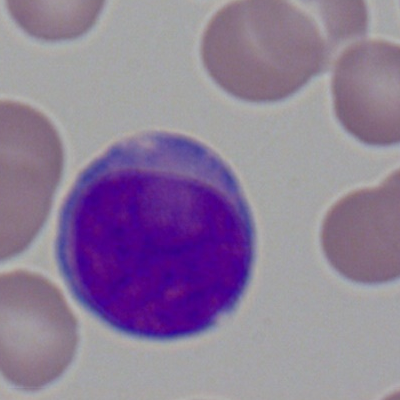 Showing a myeloid blast.